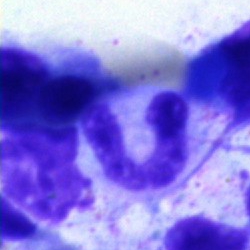

Cell at the center identified as an artefact.